Pappenheim-stained · bone marrow smear · field centered on one cell.
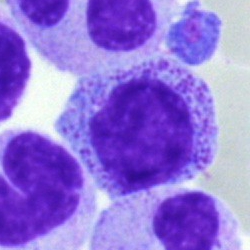 Myelocyte.